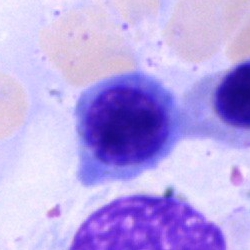
Specimen: bone marrow aspirate smear.
Classification: erythroblast.